Cell of interest centered in the field; bone marrow smear
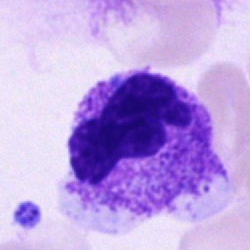

Cell type = polymorphonuclear neutrophil.